Bone marrow aspirate smear · May-Grünwald-Giemsa/Pappenheim stain
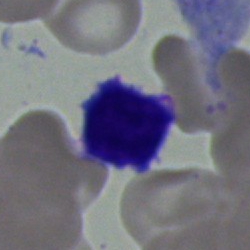
Classification: lymphocyte.